Bone marrow smear — 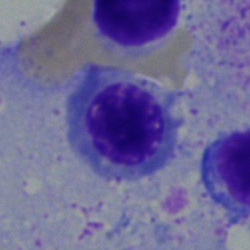 This is a nucleated red blood cell.